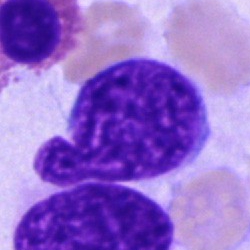{"cell_type": "artifact"}